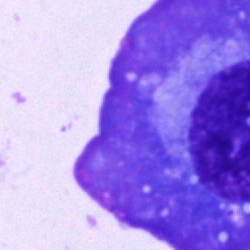 Q: What type of cell is this?
A: This is a plasma cell.